Bone marrow smear — 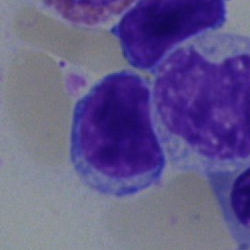

Lymphocyte.